Bone marrow aspirate smear. 40× objective, oil immersion. Cell of interest centered in the field
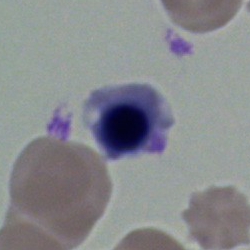Cell type — erythroblast.